Bone marrow smear: 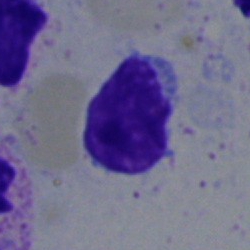
The cell shown is a lymphocyte.